Bone marrow aspirate smear: 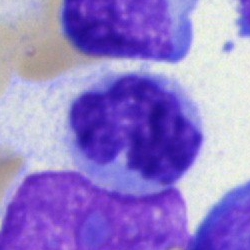 Cell at the center identified as a monocyte.